Cropped around one cell; bone marrow aspirate smear; Pappenheim-stained
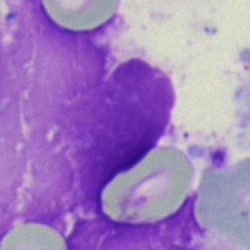Q: What is shown here?
A: It is an artefact.